Bone marrow aspirate smear.
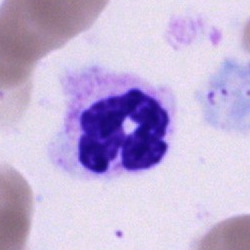Impression → segmented neutrophil.